May-Grünwald-Giemsa stain · bone marrow smear
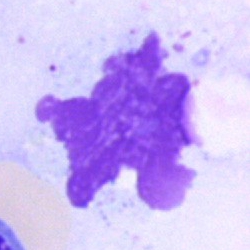
Classification: artefact.